250 by 250 pixels. Bone marrow aspirate smear.
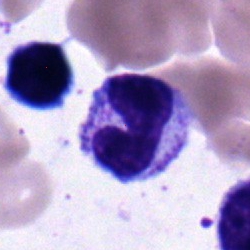
Specimen: bone marrow smear.
Cell type: metamyelocyte.
Lineage: myeloid.